MGG-stained; 250×250 px; bone marrow aspirate smear:
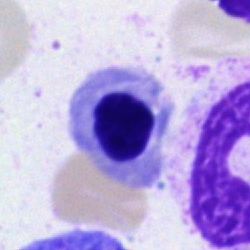

Morphological class = nucleated red blood cell.